Bone marrow aspirate smear
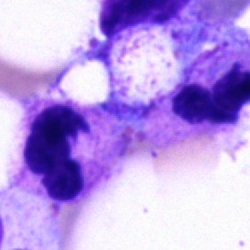 Morphology consistent with an eosinophilic granulocyte.